Bone marrow aspirate smear · image size 250×250 · Pappenheim-stained — 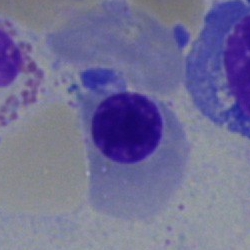
Specimen: bone marrow aspirate smear.
Morphological class: nucleated red cell.